Cropped around one cell · bone marrow smear · brightfield, 40× oil-immersion objective:
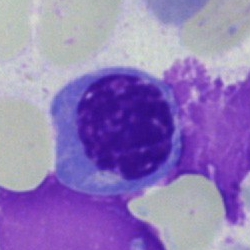 A nucleated red cell.